40× objective, oil immersion; bone marrow smear:
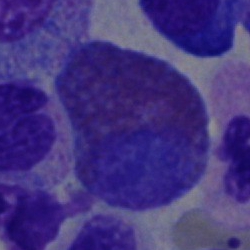

Morphology consistent with an eosinophil.